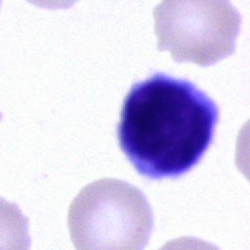

Single-cell crop from a bone marrow smear: lymphocyte.